Bone marrow aspirate smear. Single-cell crop. Image size 250×250 — 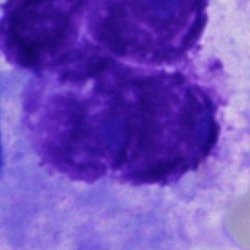Classification = other cell.